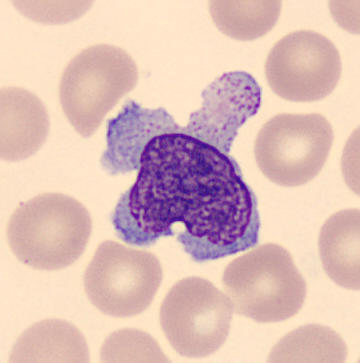The cell is monocyte.